Brightfield, 40× oil-immersion objective; bone marrow aspirate smear — 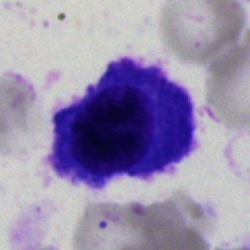Q: What is the morphological classification of this cell?
A: This is a plasma cell.